Romanowsky-stained · peripheral blood smear: 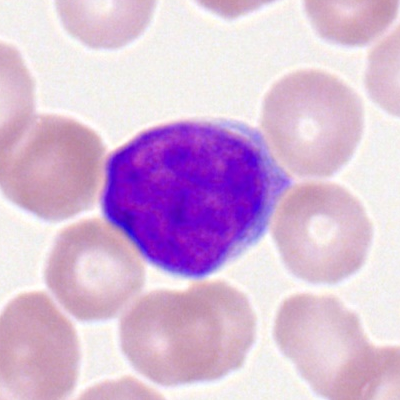

Q: Identify the cell.
A: Myeloid blast.